Romanowsky stain. 400 by 400 pixels. Peripheral blood film.
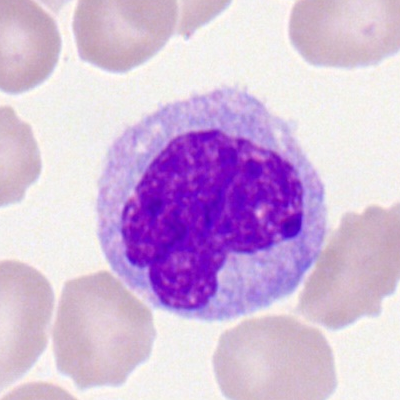 Cell: monocyte.